May-Grünwald-Giemsa stain. Bone marrow smear. 40× objective, oil immersion: 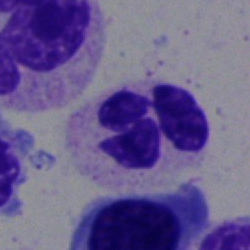
Morphology consistent with a segmented neutrophil.